Bone marrow aspirate smear. Image size 250×250 — 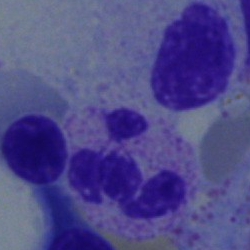
Specimen: bone marrow aspirate smear.
Cell: polymorphonuclear neutrophil.